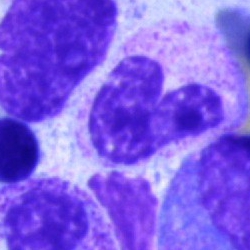A band-form neutrophil.